May-Grünwald-Giemsa/Pappenheim stain; bone marrow smear; brightfield microscopy, 40× oil immersion:
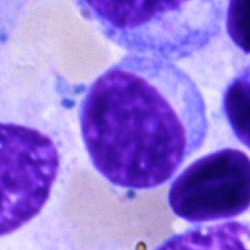

Showing a lymphocyte.